May-Grünwald-Giemsa stain; bone marrow smear; 40× oil immersion — 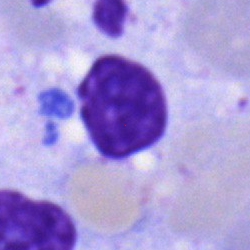
Morphology consistent with a lymphocyte.